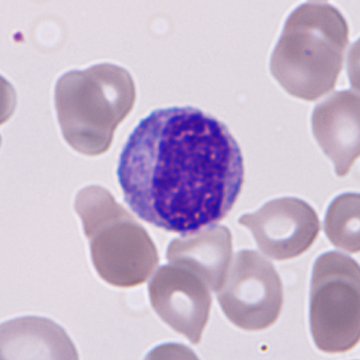

From a peripheral blood smear: a granulocyte precursor.